May-Grünwald-Giemsa stain; bone marrow aspirate smear; 250 by 250 pixels: 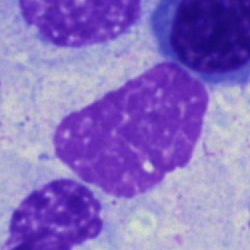

Specimen: bone marrow smear.
Morphological class: artefact.